Brightfield microscopy, 40× oil immersion. Bone marrow aspirate smear: 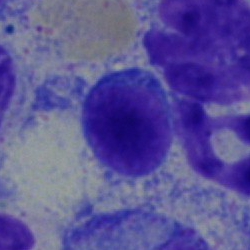
Specimen: bone marrow aspirate smear.
Classification: monocyte.